Image size 400×400; peripheral blood film:
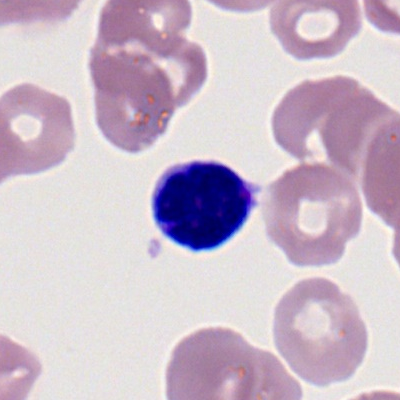
Morphology consistent with a lymphocyte.